Bone marrow aspirate smear.
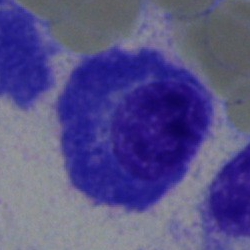

This is a plasma cell.